Peripheral blood smear.
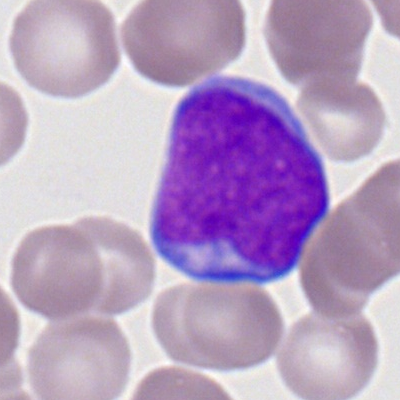Q: Identify the cell.
A: It is a myeloblast.